Bone marrow smear
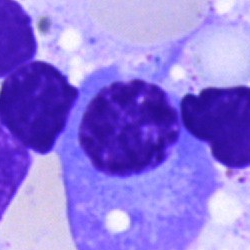

Cell: plasma cell.